Bone marrow aspirate smear.
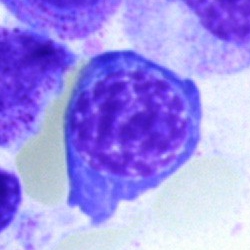 Specimen: bone marrow smear.
Morphological class: nucleated red cell.